250×250. Bone marrow aspirate smear
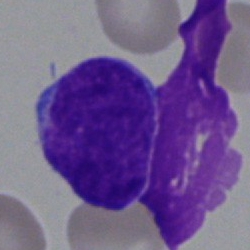Cell type — blast cell.